Bone marrow aspirate smear:
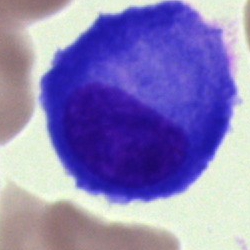Morphology consistent with a plasmacyte.